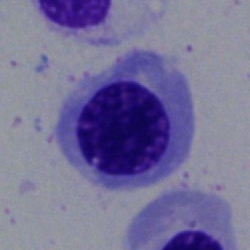
Cell type — nucleated red cell.